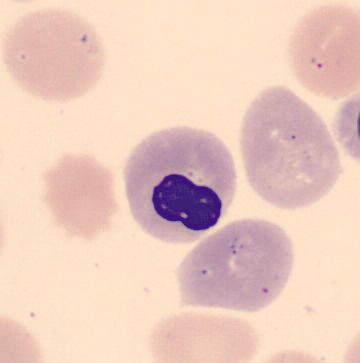Acquisition: Peripheral blood film. A nucleated red cell.